Bone marrow smear. Pappenheim-stained.
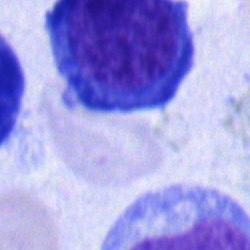

Morphology consistent with a nucleated red cell.